Image size 250×250; bone marrow aspirate smear: 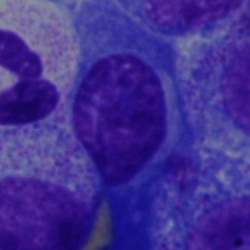Q: Which cell type is shown here?
A: This is a plasma cell.